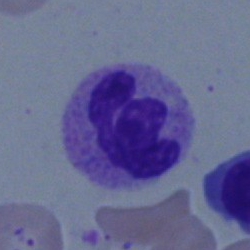
Cell type — polymorphonuclear neutrophil.